Bone marrow aspirate smear.
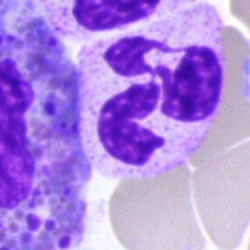
The cell shown is a neutrophil (segmented).